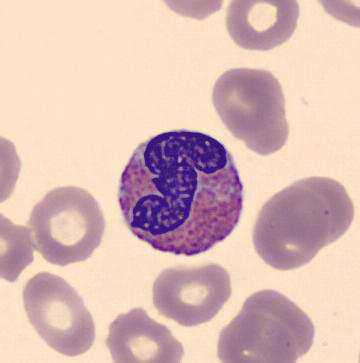Acquisition: Peripheral blood film · CellaVision DM96 digital cell image. Impression — eosinophil.